Field centered on one cell; 250×250 px; bone marrow smear
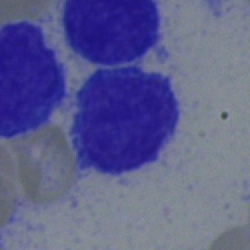

Specimen: bone marrow aspirate smear.
Morphological class: lymphocyte.